Bone marrow aspirate smear: 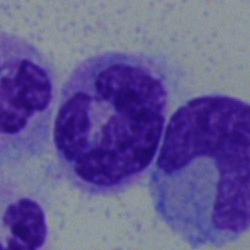{"cell_type": "monocyte"}